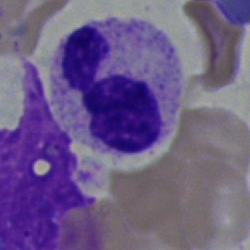

Morphology consistent with a polymorphonuclear neutrophil.